Image size 250×250 · bone marrow aspirate smear:
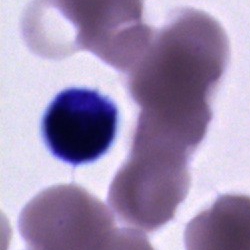Morphological class: unidentifiable cell.